Bone marrow smear.
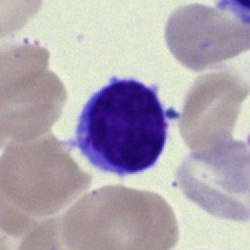 Cell at the center identified as a lymphocyte.